Bone marrow smear.
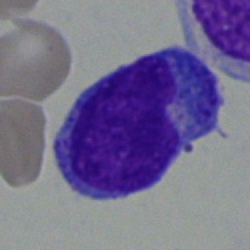 This is a blast cell.